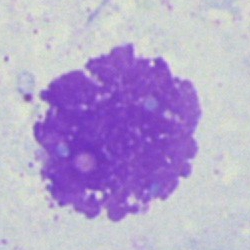 The cell shown is an artifact.